Bone marrow aspirate smear; 250×250 px: 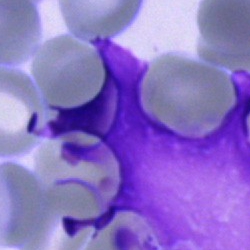 Cell at the center identified as an artefact.